Pappenheim-stained. Bone marrow aspirate smear: 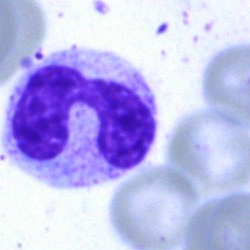 {"cell_type": "stab cell", "lineage": "myeloid"}